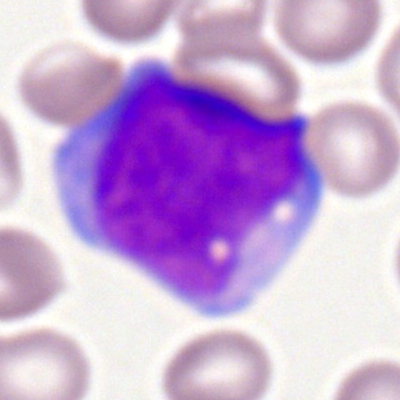
A myeloblast on a peripheral blood smear.